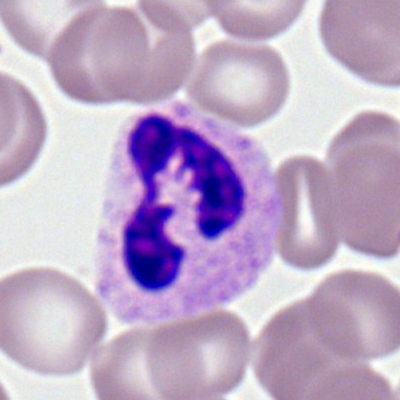 Q: Which cell type is shown here?
A: A segmented neutrophil.